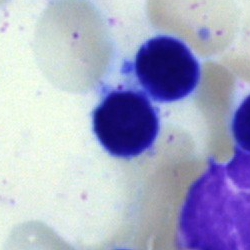

Cell — lymphocyte.